250 by 250 pixels. Bone marrow smear — 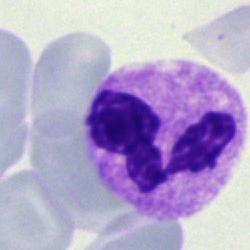

Morphology — neutrophil (segmented).